Brightfield microscopy, 40× oil immersion; bone marrow smear:
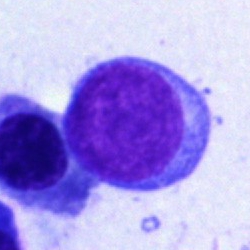

The cell shown is a lymphocyte.